Bone marrow smear:
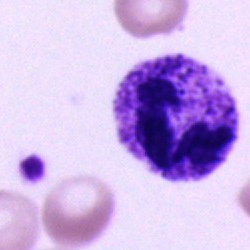

Cell — polymorphonuclear neutrophil.